Bone marrow aspirate smear:
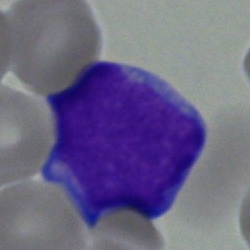Q: What cell is this?
A: A blast cell.